Bone marrow aspirate smear — 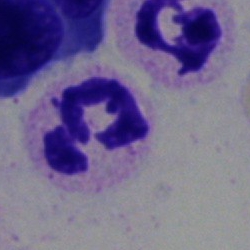
Showing a polymorphonuclear neutrophil.